Bone marrow smear
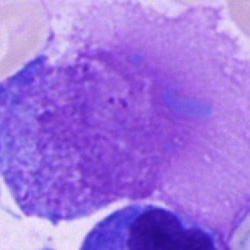

{"cell_type": "artefact"}